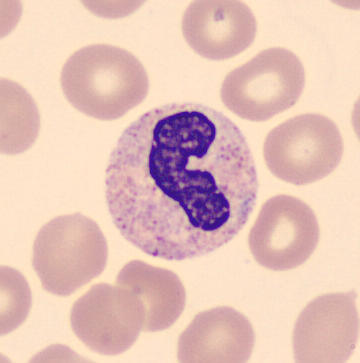A band neutrophil. Preparation: Peripheral blood film.